Bone marrow smear:
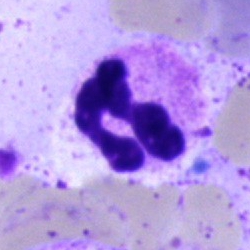 Neutrophil (segmented).